Bone marrow aspirate smear
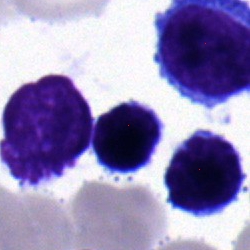
The cell is lymphocyte.